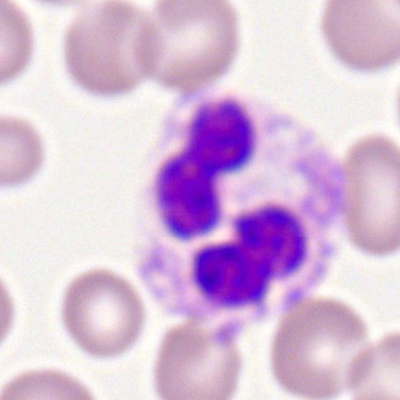The cell type is polymorphonuclear neutrophil.